Bone marrow smear · 40× oil immersion: 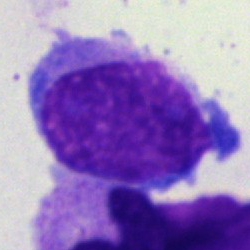Q: Which cell type is shown here?
A: This is a blast.